Bone marrow aspirate smear. 40× objective, oil immersion: 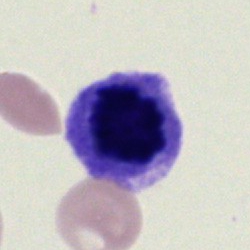Morphology consistent with an erythroblast.